Bone marrow aspirate smear; 250×250 px
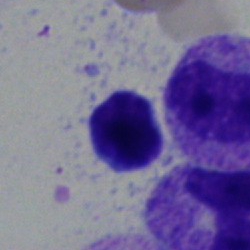

Showing a lymphocyte.